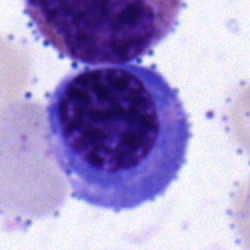
Classification — erythroblast.